40× oil immersion; bone marrow aspirate smear — 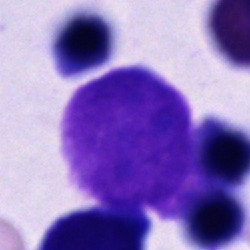

Specimen: bone marrow smear.
Cell: unidentifiable cell.